Bone marrow aspirate smear:
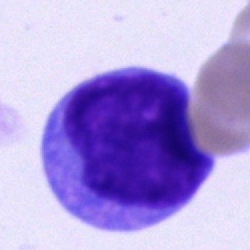This is a blast.